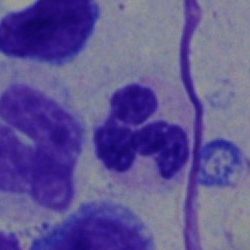
Q: What type of cell is this?
A: It is a segmented neutrophil.